May-Grünwald-Giemsa stain; cropped around one cell; bone marrow aspirate smear:
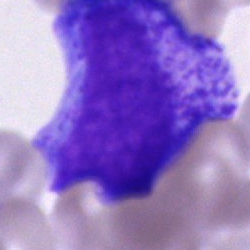Showing a progranulocyte.